40× oil immersion; May-Grünwald-Giemsa/Pappenheim stain; bone marrow smear
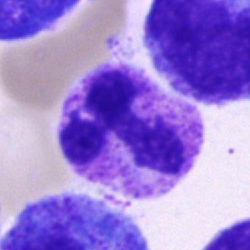

Q: What type of cell is this?
A: It is a segmented neutrophil.